Bone marrow aspirate smear; MGG-stained — 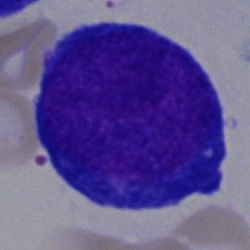 Showing a pronormoblast.